Bone marrow smear:
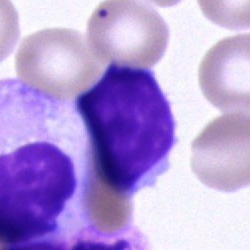 Specimen: bone marrow smear.
Cell type: lymphocyte.